Bone marrow smear: 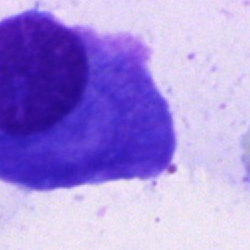 Q: What cell is this?
A: This is a plasma cell.